Bone marrow smear
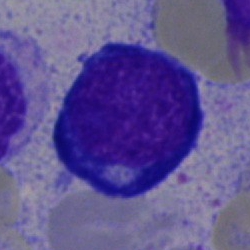

Cell = erythroblast.